100× oil immersion, 14.14 px/µm; 400×400; peripheral blood film.
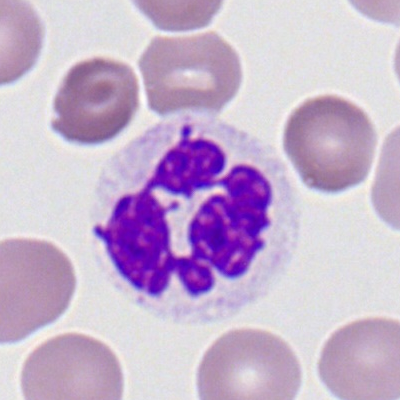

Specimen: peripheral blood film.
Cell: segmented neutrophil.